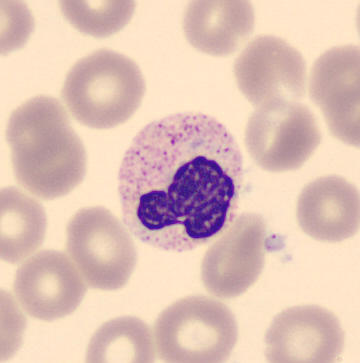
The morphological class is stab cell. Image: Peripheral blood film · CellaVision DM96 digital cell image.